Bone marrow aspirate smear — 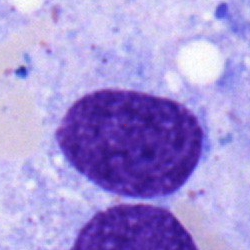 Classification = lymphocyte.